May-Grünwald-Giemsa stain · bone marrow aspirate smear
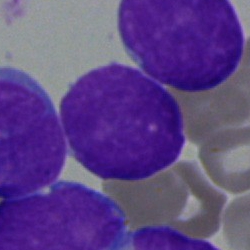
Specimen: bone marrow smear.
Cell type: blast.